Brightfield, 40× oil-immersion objective · bone marrow smear
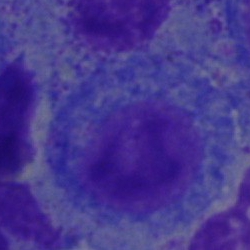
Cell type: progranulocyte.